Bone marrow smear — 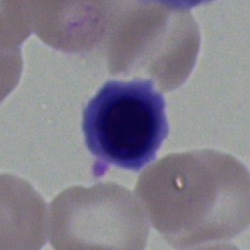Impression → normoblast.